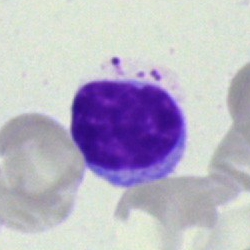
Q: Identify the cell.
A: It is a lymphocyte.